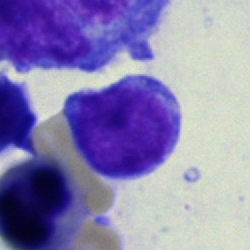
Morphology — lymphocyte.